Bone marrow smear. Image size 250×250:
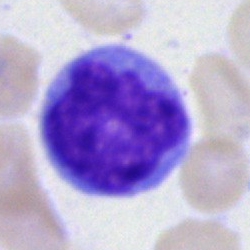
Specimen: bone marrow smear.
Cell type: monocyte.
Lineage: myeloid.